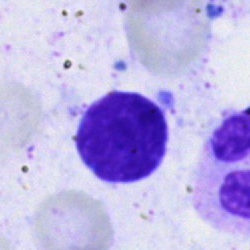Morphological class = lymphocyte.